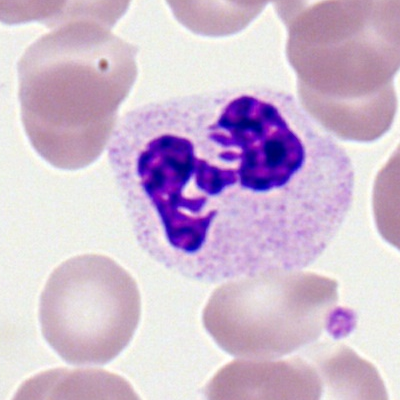

The cell shown is a neutrophil (segmented).